Bone marrow smear — 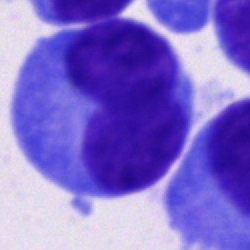 Specimen: bone marrow smear.
Morphological class: plasma cell.
Lineage: lymphoid.